Single-cell crop. Bone marrow smear
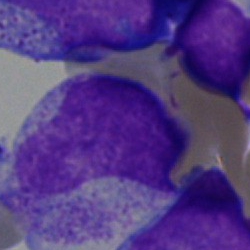Morphological class = myelocyte.